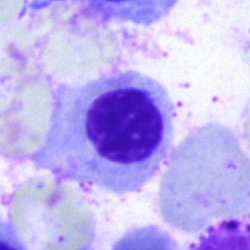
This is a normoblast.